Bone marrow smear:
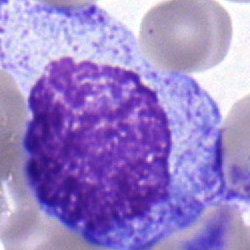Q: Which cell type is shown here?
A: A progranulocyte.